Bone marrow smear: 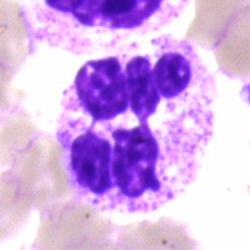
Neutrophil (segmented).